250×250 px · bone marrow aspirate smear · 40× oil immersion:
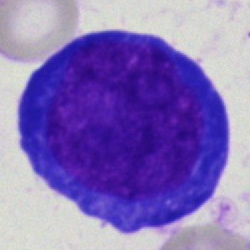

Showing a proerythroblast.